Bone marrow aspirate smear:
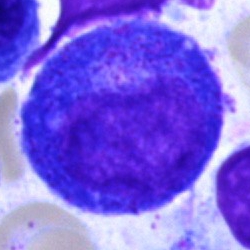Morphological class — promyelocyte.